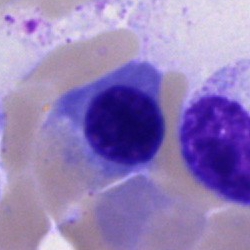Single-cell crop from a bone marrow smear: nucleated red cell.